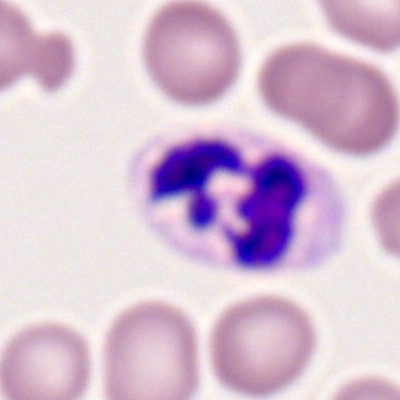

Q: Which cell type is shown here?
A: Polymorphonuclear neutrophil.